Bone marrow aspirate smear. Cropped around one cell:
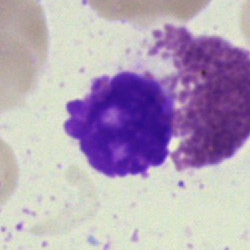Cell at the center identified as an eosinophil.